40× oil immersion · bone marrow aspirate smear: 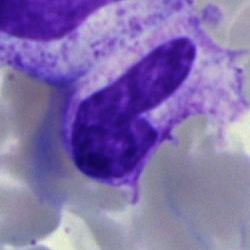

Showing a neutrophil (band).